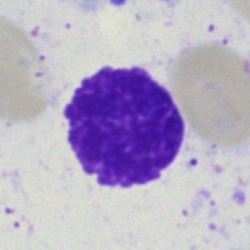
Cell type = artifact.